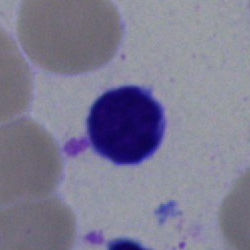 Impression → lymphocyte.